Pappenheim-stained · bone marrow aspirate smear: 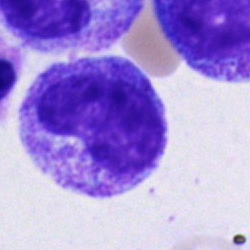
Specimen: bone marrow smear.
Classification: metamyelocyte.